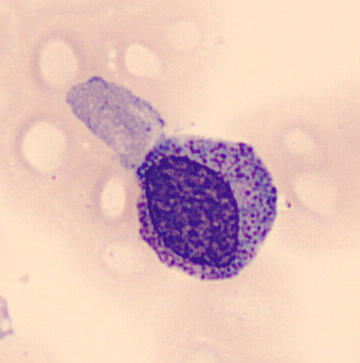

360 by 363 pixels; peripheral blood smear; May-Grünwald-Giemsa-stained. The cell shown is a myelocyte.